250×250 px; bone marrow aspirate smear; 40× objective, oil immersion: 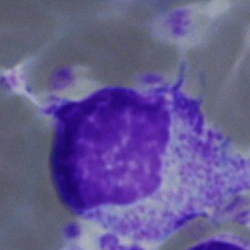 Morphology consistent with a myelocyte.